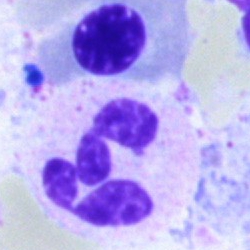 Cell = neutrophil (segmented).